Bone marrow aspirate smear: 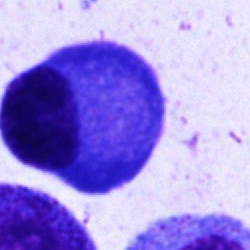{"cell_type": "plasmacyte"}